Bone marrow smear
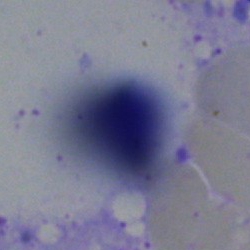
Artifact.